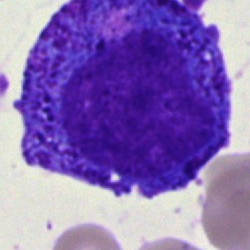
A promyelocyte.